Bone marrow smear.
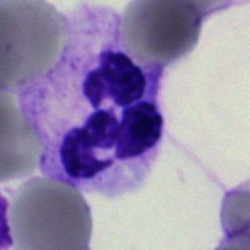
Q: What cell is this?
A: Polymorphonuclear neutrophil.